Bone marrow smear
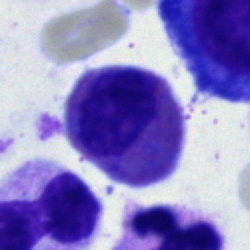
Q: What type of cell is this?
A: It is an eosinophilic granulocyte.